Bone marrow smear — 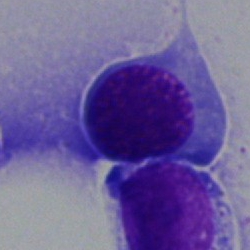Morphological class: normoblast.